Bone marrow aspirate smear:
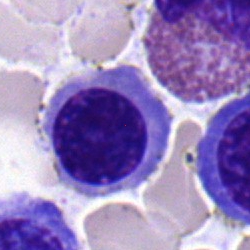
Morphology → nucleated red blood cell.